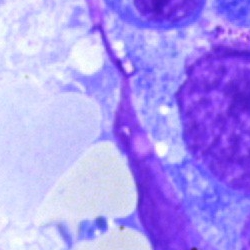{"cell_type": "artifact"}